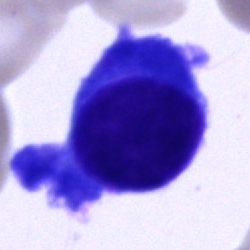 Single-cell crop from a bone marrow smear: plasmacyte.